Cropped around one cell. Bone marrow aspirate smear: 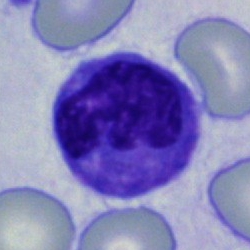Morphology consistent with a monocyte.